Bone marrow smear:
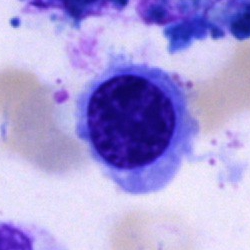Impression → erythroblast.